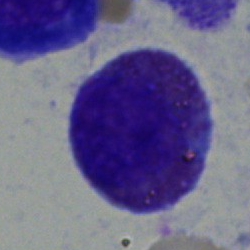Impression → eosinophil.